May-Grünwald-Giemsa/Pappenheim stain · cell of interest centered in the field · bone marrow smear
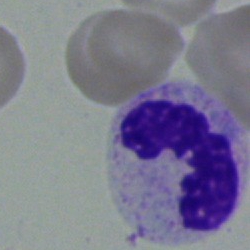Classification = polymorphonuclear neutrophil.